Bone marrow smear — 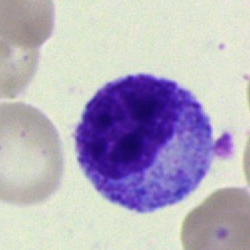Specimen: bone marrow aspirate smear.
Classification: myelocyte.
Lineage: myeloid.